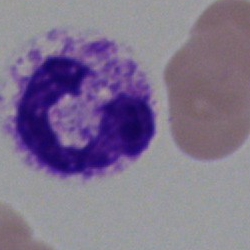The classification is polymorphonuclear neutrophil.